Bone marrow aspirate smear; May-Grünwald-Giemsa/Pappenheim stain; 40× objective, oil immersion — 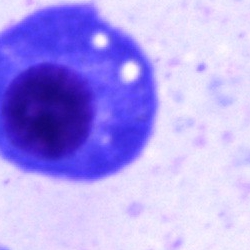

Cell = plasma cell.